Bone marrow smear. 250 by 250 pixels — 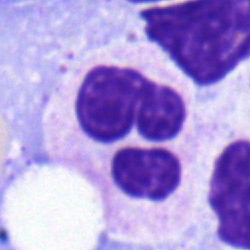

Q: What is the morphological classification of this cell?
A: A polymorphonuclear neutrophil.